250 by 250 pixels; bone marrow smear:
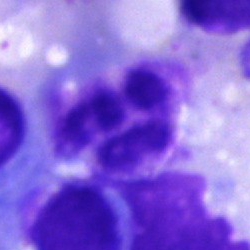
The cell shown is a segmented neutrophil.